Bone marrow smear:
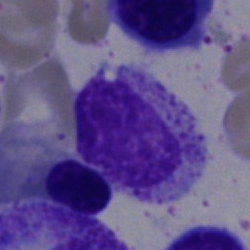The cell type is myelocyte.